Bone marrow smear · May-Grünwald-Giemsa/Pappenheim stain · single-cell crop — 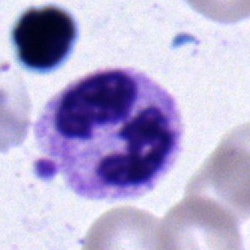
Q: Identify the cell.
A: Polymorphonuclear neutrophil.